Bone marrow smear.
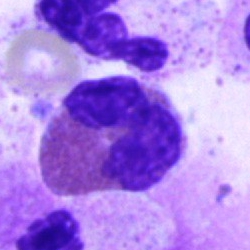 The cell shown is an eosinophilic granulocyte.